Bone marrow aspirate smear — 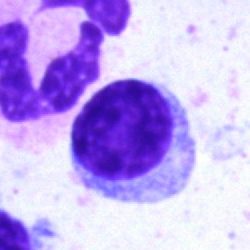Classification: lymphocyte.